Bone marrow aspirate smear: 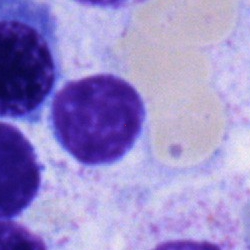

Specimen: bone marrow smear.
Cell: lymphocyte.
Lineage: lymphoid.